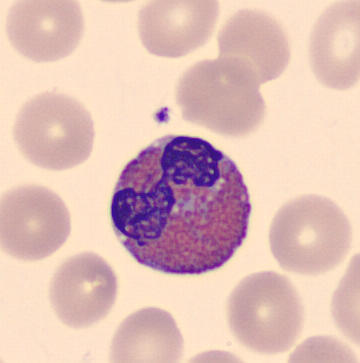 Preparation: Peripheral blood film.

Cell at the center identified as an eosinophilic granulocyte.